Bone marrow smear; 250×250 px.
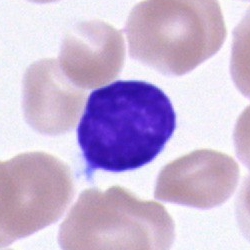Q: What cell is this?
A: This is a lymphocyte.